250 by 250 pixels · bone marrow aspirate smear.
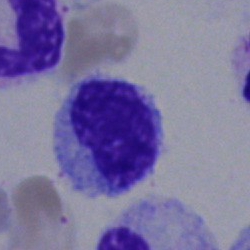
The morphological class is lymphocyte.